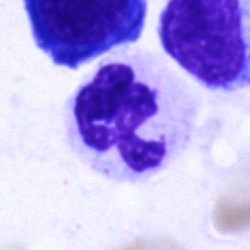

The cell shown is a segmented neutrophil.